Bone marrow smear:
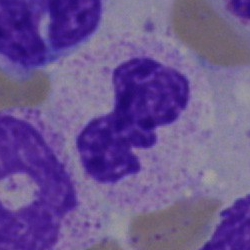

Specimen: bone marrow aspirate smear.
Cell type: polymorphonuclear neutrophil.